Bone marrow aspirate smear
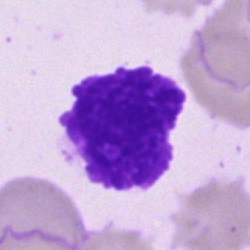

This is an artifact.